MGG-stained. Bone marrow smear
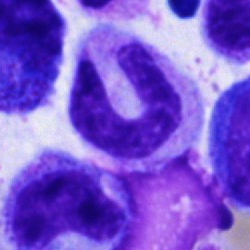A neutrophil (segmented).